Cell of interest centered in the field; bone marrow aspirate smear
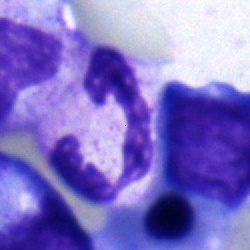 Morphological class — polymorphonuclear neutrophil.